Pappenheim-stained · brightfield, 40× oil-immersion objective · bone marrow smear — 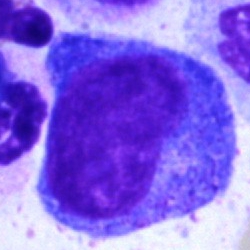

Morphology — promyelocyte.